Bone marrow smear
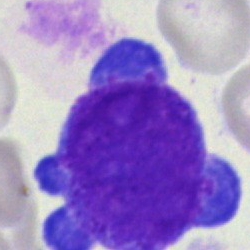

Morphology → blast.